250×250 px; bone marrow aspirate smear; brightfield, 40× oil-immersion objective.
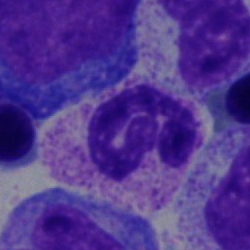

A neutrophil (segmented).